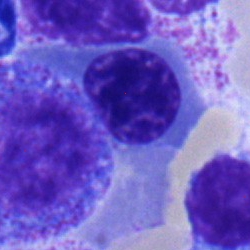Bone marrow aspirate smear, cell at the center — nucleated red blood cell.